Bone marrow smear. 40× oil immersion — 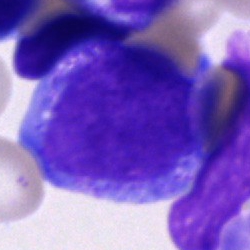Promyelocyte.